Bone marrow smear · 250×250
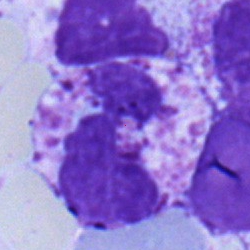A neutrophil (segmented).